Bone marrow aspirate smear:
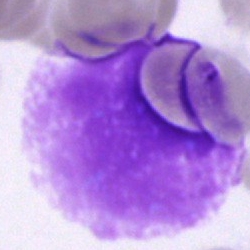
Impression → artifact.